Pappenheim-stained · cell of interest centered in the field · bone marrow aspirate smear:
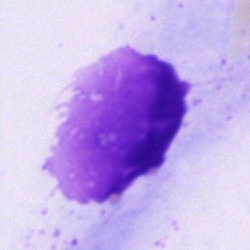

The cell shown is an artifact.